Bone marrow aspirate smear; 40× oil immersion; MGG-stained
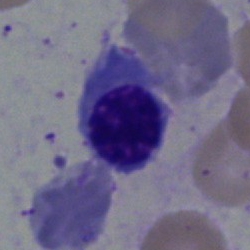
Showing a nucleated red blood cell.